250 by 250 pixels · bone marrow aspirate smear · field centered on one cell — 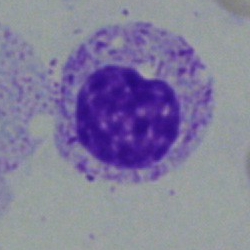
{"cell_type": "myelocyte", "lineage": "myeloid"}